Bone marrow aspirate smear.
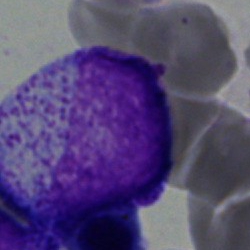
Cell at the center identified as a myelocyte.